Bone marrow aspirate smear. MGG-stained: 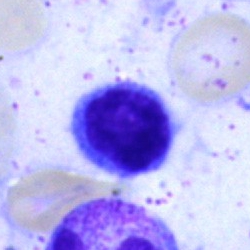
Q: What cell is this?
A: Lymphocyte.